Cropped around one cell; bone marrow aspirate smear
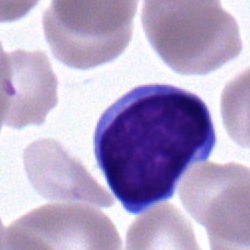Lymphocyte.